Bone marrow aspirate smear.
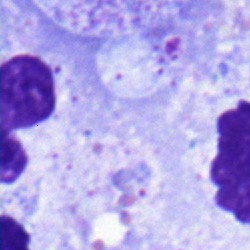 Classification = metamyelocyte.